40× objective, oil immersion · bone marrow aspirate smear
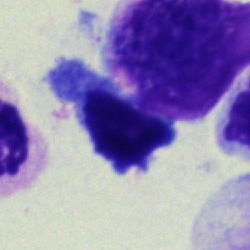
Impression → lymphocyte.